40× oil immersion. Bone marrow smear.
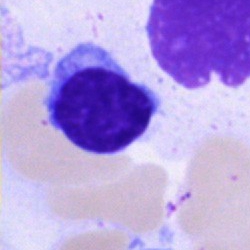{"cell_type": "lymphocyte", "lineage": "lymphoid"}